Bone marrow aspirate smear
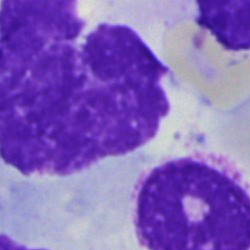An artifact.